Bone marrow smear — 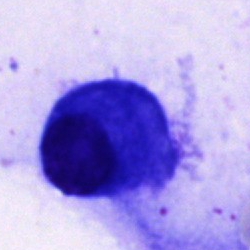Specimen: bone marrow aspirate smear.
Cell type: plasmacyte.